MGG-stained; bone marrow smear; image size 250×250 — 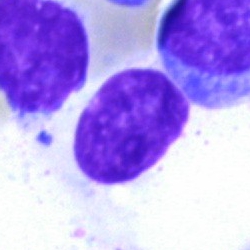 Cell type — artefact.